Bone marrow smear · field centered on one cell · image size 250×250.
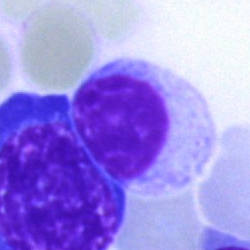Showing a lymphocyte.